Pappenheim-stained. Bone marrow aspirate smear. Field centered on one cell — 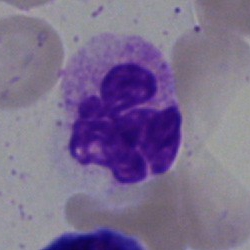A neutrophil (segmented).